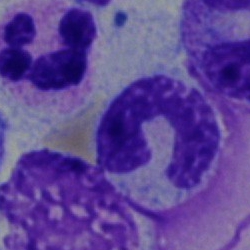
Q: What is shown here?
A: It is a band-form neutrophil.